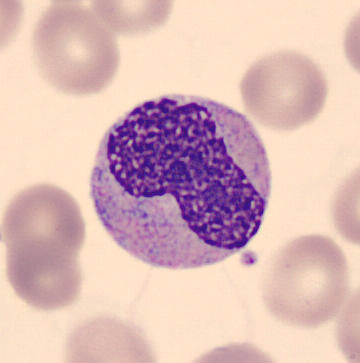 Image size 360×363 · MGG stain · peripheral blood film.
Cell at the center identified as a metamyelocyte.